40× objective, oil immersion. Bone marrow aspirate smear
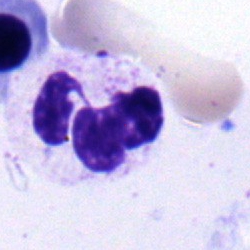This is a polymorphonuclear neutrophil.